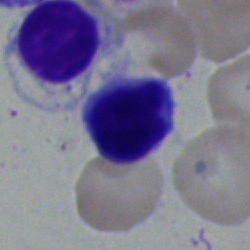

Specimen: bone marrow smear.
Morphological class: lymphocyte.
Lineage: lymphoid.